250 by 250 pixels; bone marrow aspirate smear: 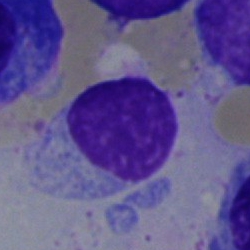
{"cell_type": "lymphocyte", "lineage": "lymphoid"}